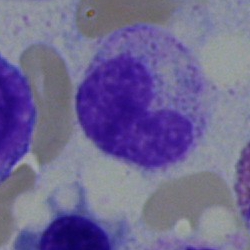 Single-cell crop from a bone marrow smear: stab cell.